Bone marrow smear
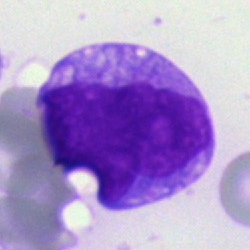
Classification — blast.